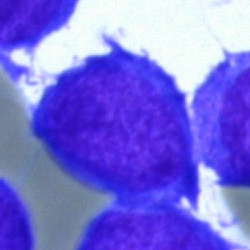
A blast cell on a bone marrow smear.